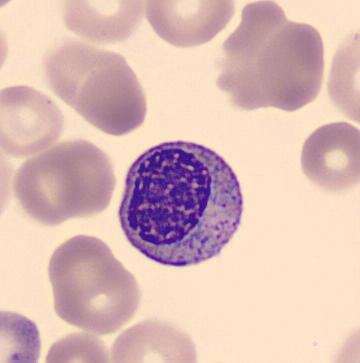 Peripheral blood smear.

{"cell_type": "myelocyte", "lineage": "myeloid"}